Peripheral blood smear
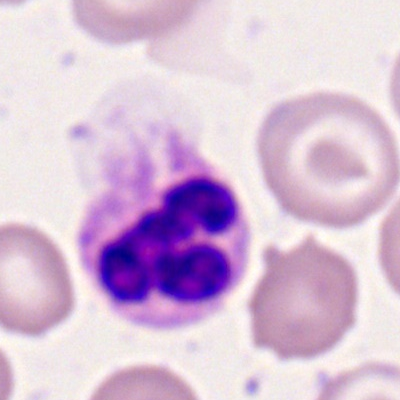

The cell shown is a neutrophil (segmented).